May-Grünwald-Giemsa stain. Bone marrow aspirate smear.
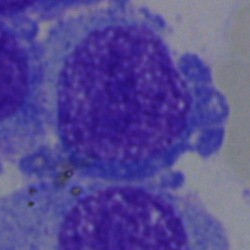Classification = plasmacyte.